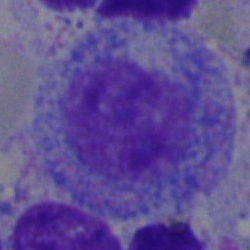 Q: What cell is this?
A: Promyelocyte.